Image size 400×400; peripheral blood smear — 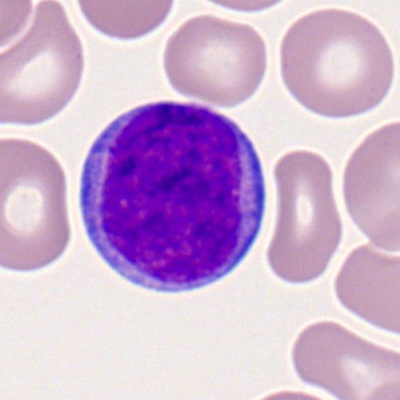

Impression — myeloblast.